Brightfield, 40× oil-immersion objective. Bone marrow smear: 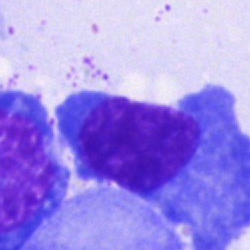 This is a plasmacyte.